250 by 250 pixels. Bone marrow aspirate smear
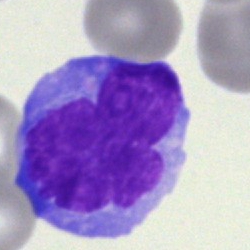
Cell at the center identified as a blast.